Bone marrow smear.
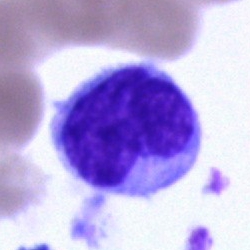

A blast.